Peripheral blood film — 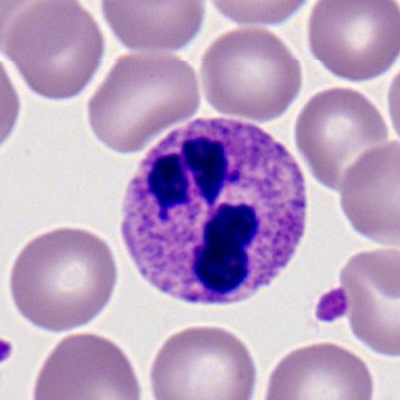
Morphological class: neutrophil (segmented).